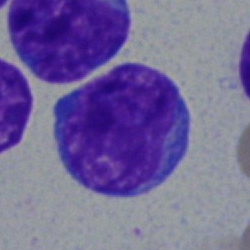 Morphology consistent with a lymphocyte.